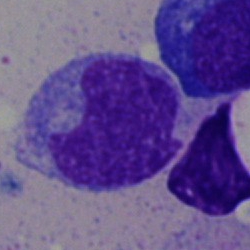
Specimen: bone marrow aspirate smear.
Morphological class: monocyte.
Lineage: myeloid.